Bone marrow aspirate smear — 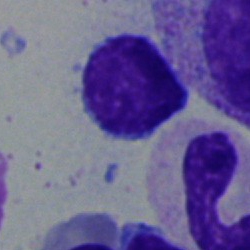

A lymphocyte.